400×400 px; peripheral blood smear; field centered on one cell — 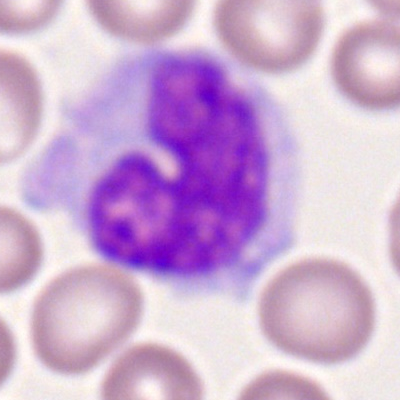 Cell type — monocyte.